Bone marrow aspirate smear — 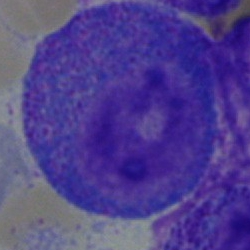 Showing a progranulocyte.